Bone marrow aspirate smear. May-Grünwald-Giemsa stain — 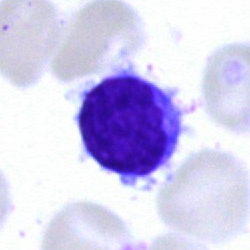
The cell shown is a lymphocyte.